Bone marrow aspirate smear:
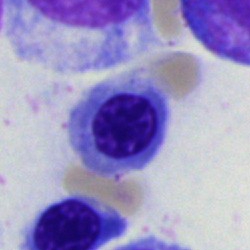This is a nucleated red blood cell.